Bone marrow smear
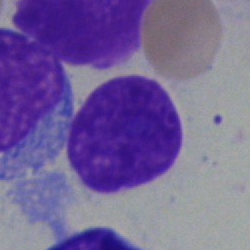

Showing an artifact.